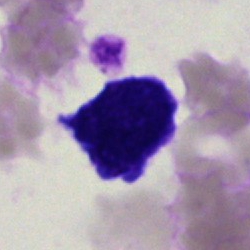
A blast on a bone marrow smear.